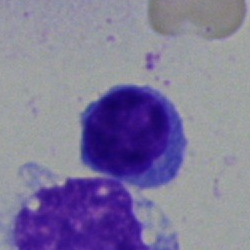

Specimen: bone marrow smear.
Morphological class: lymphocyte.